Bone marrow smear — 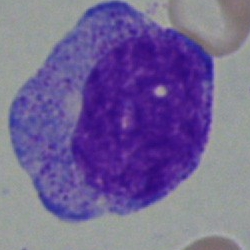 Morphology consistent with a promyelocyte.